Bone marrow smear — 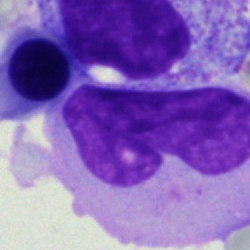

A monocyte.